Peripheral blood film — 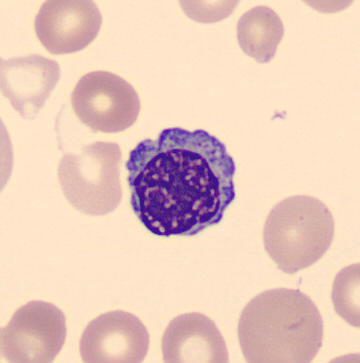The morphological class is nucleated red cell.